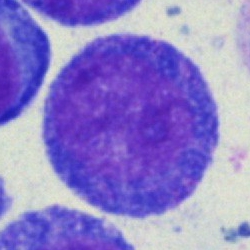

Morphology consistent with a progranulocyte.